Bone marrow aspirate smear
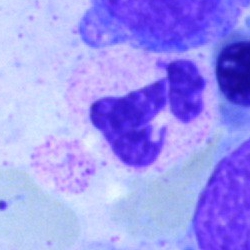Q: Identify the cell.
A: A segmented neutrophil.